250×250 px; bone marrow smear
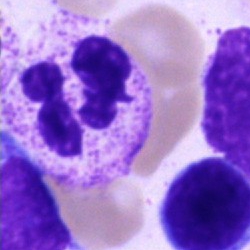A segmented neutrophil.